Bone marrow smear · 40× objective, oil immersion
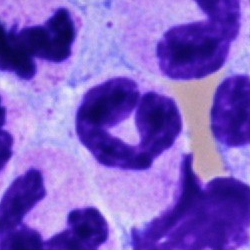
Cell type: segmented neutrophil.